Bone marrow aspirate smear — 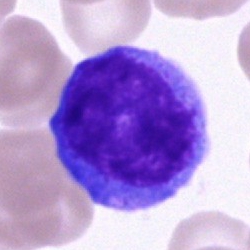

Specimen: bone marrow aspirate smear.
Cell type: unidentifiable cell.